Cell of interest centered in the field; image size 250×250; bone marrow aspirate smear.
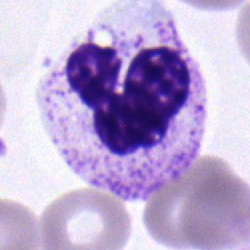

Cell: neutrophil (segmented).